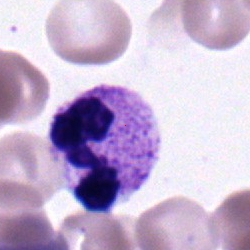

Morphological class — neutrophil (segmented).